Bone marrow aspirate smear
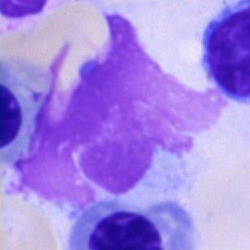
This is an artifact.